Bone marrow aspirate smear; 250 by 250 pixels: 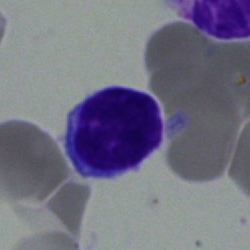

Morphology consistent with a lymphocyte.